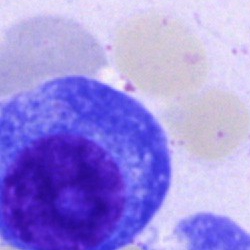 Q: What is shown here?
A: This is a plasmacyte.